Bone marrow smear · single-cell crop: 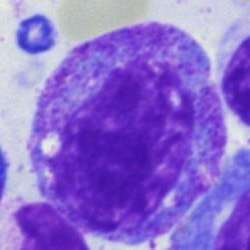 Promyelocyte.